Bone marrow aspirate smear · 250×250 px.
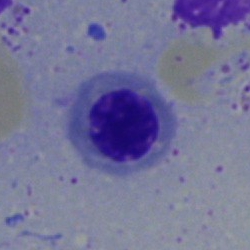 This is a nucleated red cell.